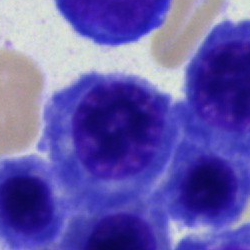
{"cell_type": "normoblast", "lineage": "erythroid"}